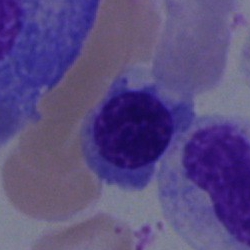

A nucleated red cell.